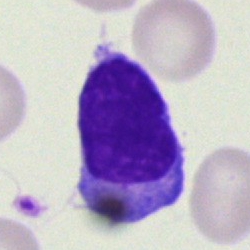Morphology consistent with a lymphocyte.